Peripheral blood film
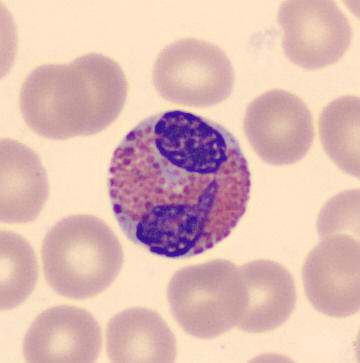

Cell — eosinophilic granulocyte.